Bone marrow smear
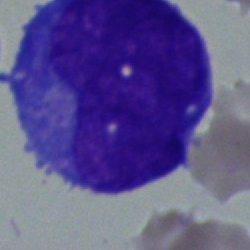
A blast.